Bone marrow smear · MGG-stained — 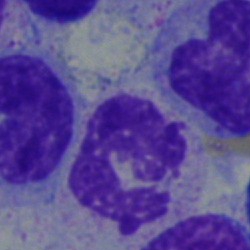 Showing a segmented neutrophil.